Bone marrow aspirate smear
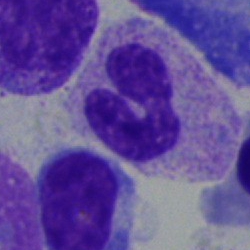
Q: What type of cell is this?
A: This is a segmented neutrophil.